Cell of interest centered in the field · 40× oil immersion · bone marrow smear: 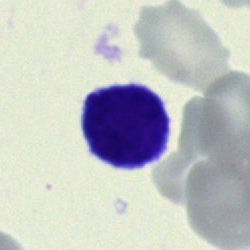
Specimen: bone marrow aspirate smear.
Morphological class: lymphocyte.
Lineage: lymphoid.